Bone marrow aspirate smear; 40× objective, oil immersion; May-Grünwald-Giemsa stain:
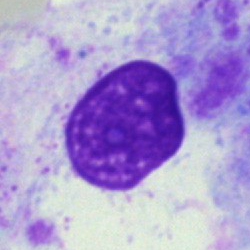 This is an artifact.